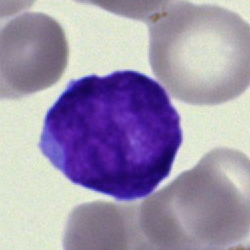
Single-cell crop from a bone marrow smear: blast.